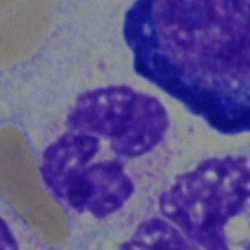
{"cell_type": "segmented neutrophil", "lineage": "myeloid"}